Bone marrow aspirate smear:
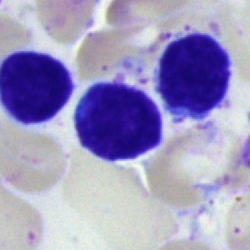Classification — lymphocyte.